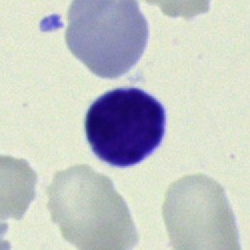
Cell type: lymphocyte.